Bone marrow smear
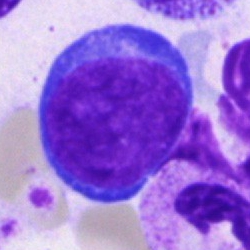
Specimen: bone marrow aspirate smear.
Cell type: proerythroblast.
Lineage: erythroid.